Bone marrow aspirate smear:
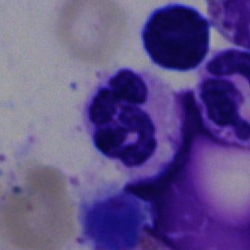 Morphological class = polymorphonuclear neutrophil.